Bone marrow smear — 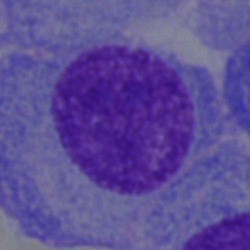

Specimen: bone marrow aspirate smear.
Classification: plasmacyte.